Bone marrow aspirate smear:
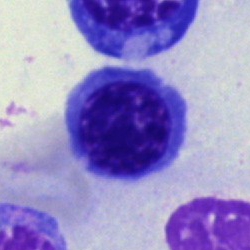
Specimen: bone marrow smear.
Morphological class: nucleated red blood cell.
Lineage: erythroid.